MGG-stained · bone marrow smear.
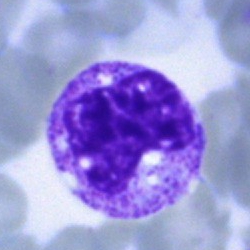 Morphology consistent with a metamyelocyte.